Bone marrow smear — 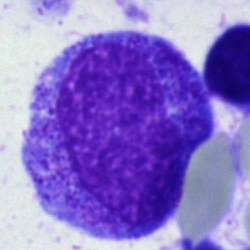 This is a promyelocyte.